Bone marrow aspirate smear:
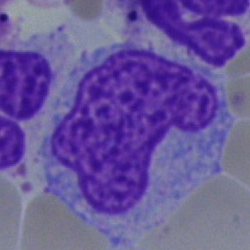

Specimen: bone marrow aspirate smear.
Morphological class: monocyte.
Lineage: myeloid.